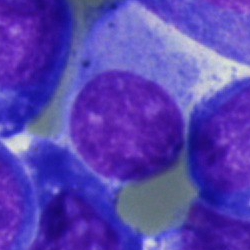 The cell shown is an artifact.